Bone marrow smear — 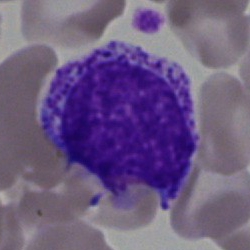The cell shown is a myelocyte.